Bone marrow aspirate smear.
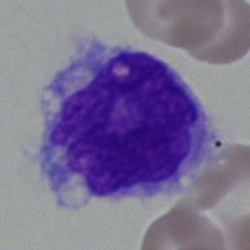The cell shown is a monocyte.